Bone marrow aspirate smear · cropped around one cell: 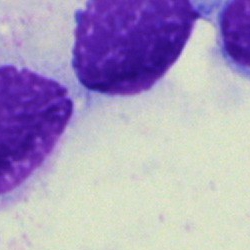Morphology — artifact.